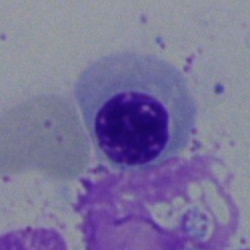Showing an erythroblast.